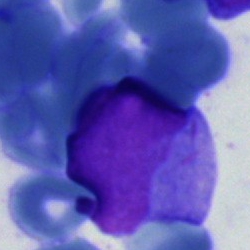Single-cell crop from a bone marrow smear: blast cell.